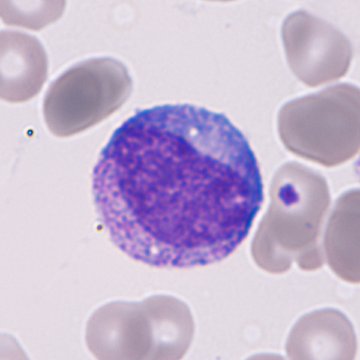
Immature granulocyte (promyelocyte, myelocyte or metamyelocyte).